Bone marrow smear: 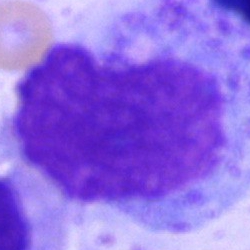
Specimen: bone marrow smear.
Morphological class: artifact.